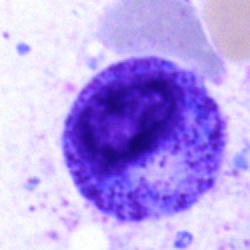

The cell shown is a progranulocyte.